100× oil immersion, 14.14 px/µm. Peripheral blood film. Romanowsky-stained: 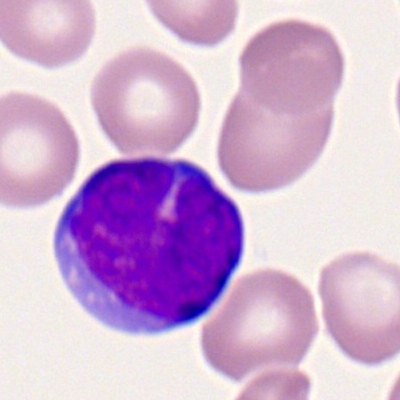
Cell type = myeloid blast.